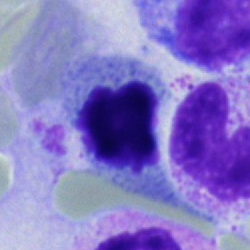

Classification — artefact.